Bone marrow smear. Cell of interest centered in the field. Brightfield, 40× oil-immersion objective: 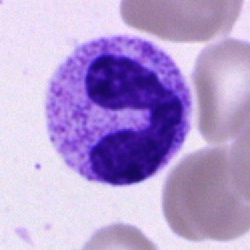
This is a segmented neutrophil.